Brightfield microscopy, 40× oil immersion · bone marrow aspirate smear — 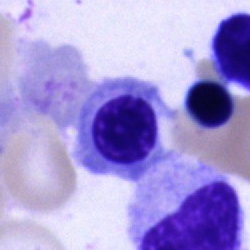 Cell type — erythroblast.